Bone marrow aspirate smear
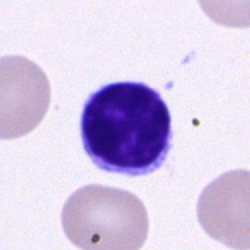
{"cell_type": "lymphocyte"}